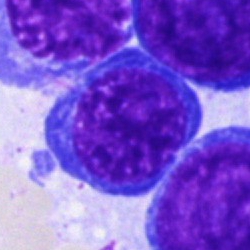Specimen: bone marrow smear.
Morphological class: nucleated red blood cell.
Lineage: erythroid.